Bone marrow aspirate smear.
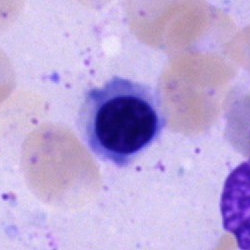
Classification = nucleated red blood cell.